Bone marrow smear
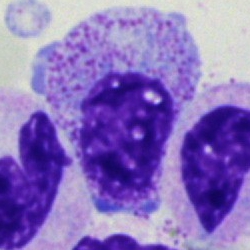 Cell type = myelocyte.